Bone marrow smear; MGG-stained.
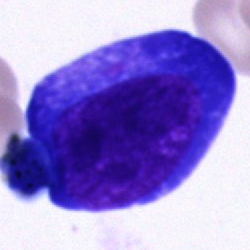
A pronormoblast.